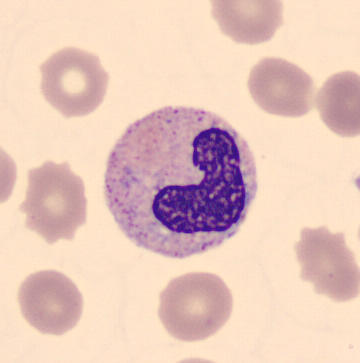
Q: What type of cell is this?
A: It is a band-form neutrophil.